Bone marrow smear.
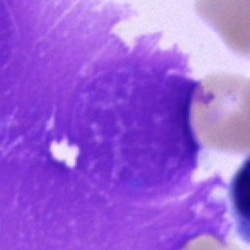Q: What is shown here?
A: It is an artefact.